Bone marrow smear: 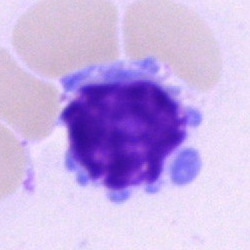A lymphocyte.